Bone marrow aspirate smear.
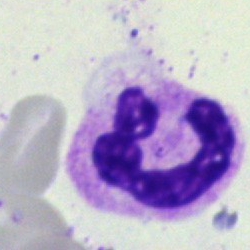 A stab cell.